Image size 250×250. Bone marrow aspirate smear.
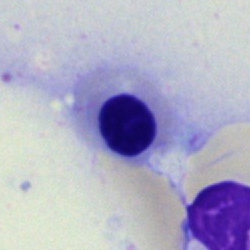

Q: What type of cell is this?
A: Nucleated red blood cell.